Bone marrow aspirate smear
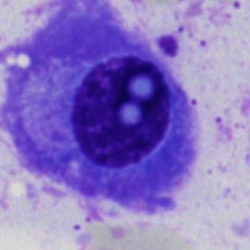Specimen: bone marrow aspirate smear.
Morphological class: plasmacyte.